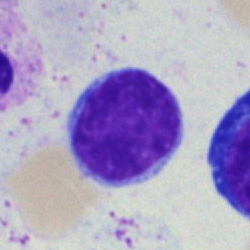
Specimen: bone marrow aspirate smear.
Morphological class: lymphocyte.